Bone marrow smear: 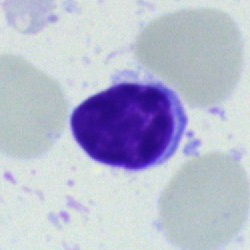 Morphological class = lymphocyte.